Single-cell crop; bone marrow aspirate smear:
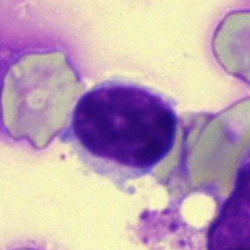 Showing a lymphocyte.